Bone marrow aspirate smear — 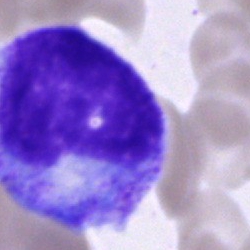A progranulocyte.